May-Grünwald-Giemsa stain · bone marrow smear
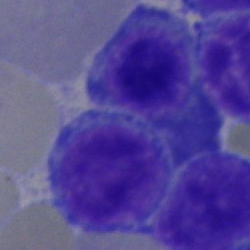
Cell at the center identified as a lymphocyte.